Single-cell crop. Bone marrow aspirate smear. MGG-stained — 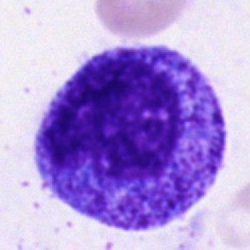

Specimen: bone marrow smear.
Cell: promyelocyte.